Peripheral blood film.
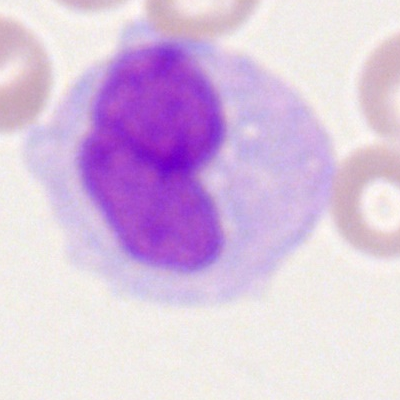 Specimen: peripheral blood smear.
Cell: monocyte.